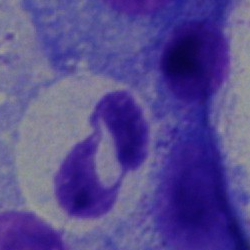
Bone marrow aspirate smear, cell at the center — segmented neutrophil.